40× objective, oil immersion; bone marrow smear — 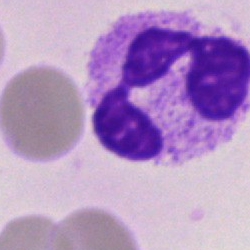

Morphology — polymorphonuclear neutrophil.